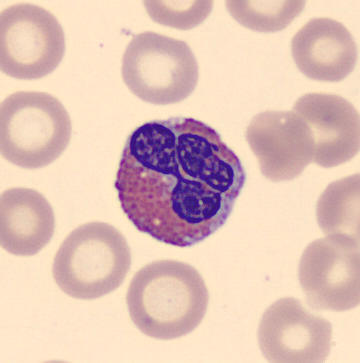

Cell = eosinophil.
May Grünwald-Giemsa stain; cropped around one cell; peripheral blood smear.